Peripheral blood film. 100× oil immersion, 14.14 px/µm.
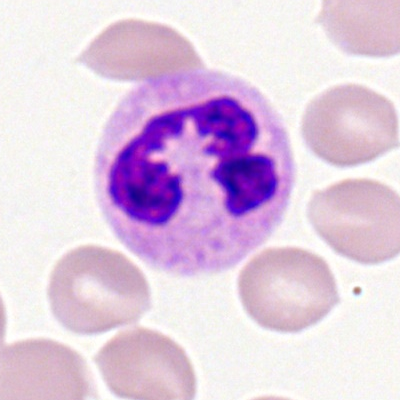 Morphological class — neutrophil (segmented).